Bone marrow smear: 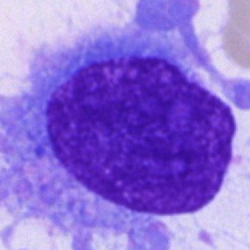

The cell shown is a plasmacyte.